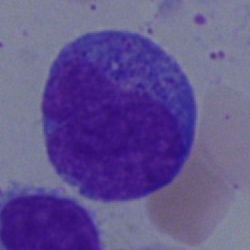Q: What is the morphological classification of this cell?
A: This is a progranulocyte.